Bone marrow smear; May-Grünwald-Giemsa/Pappenheim stain; brightfield microscopy, 40× oil immersion
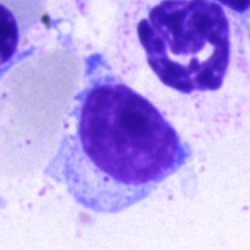
Morphology consistent with a lymphocyte.